May-Grünwald-Giemsa stain · 40× objective, oil immersion · bone marrow smear.
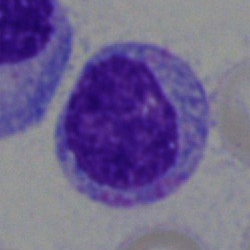

Specimen: bone marrow aspirate smear.
Cell: myelocyte.